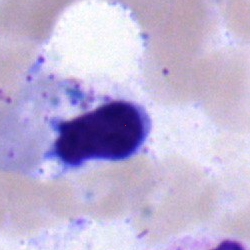
Showing a lymphocyte.